Single-cell crop · bone marrow aspirate smear:
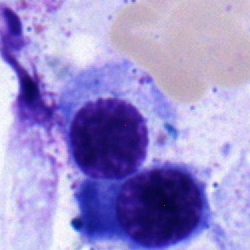 This is a nucleated red blood cell.